Pappenheim-stained; bone marrow smear; 40× objective, oil immersion:
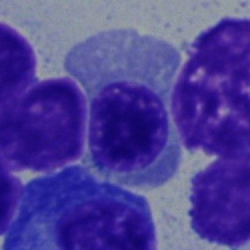 Morphology — nucleated red blood cell.